Single-cell crop; 250×250; bone marrow smear — 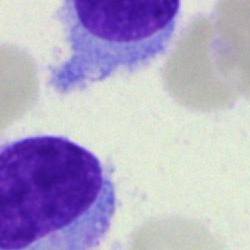

This is a hairy cell.